Pappenheim-stained; bone marrow aspirate smear.
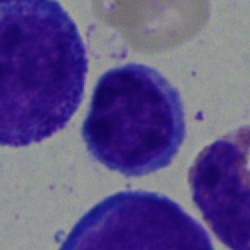

Specimen: bone marrow aspirate smear.
Cell: lymphocyte.